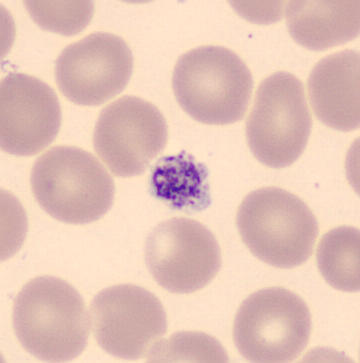

Peripheral blood smear.
Cell type: platelet.